Bone marrow smear.
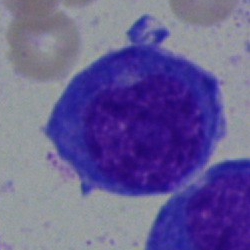Q: What type of cell is this?
A: Blast.